Bone marrow aspirate smear:
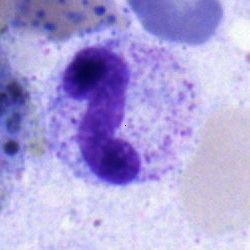

The cell type is band neutrophil.